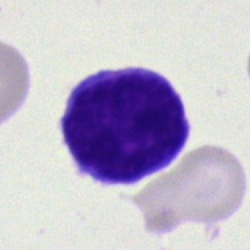 {"cell_type": "lymphocyte", "lineage": "lymphoid"}